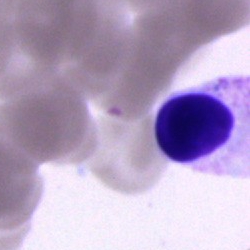 Q: What type of cell is this?
A: Unidentifiable cell.